250×250; bone marrow smear
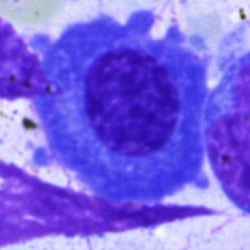

Showing a plasmacyte.